Bone marrow aspirate smear — 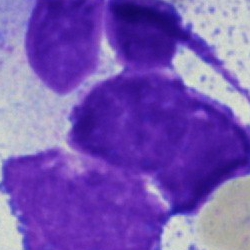
Cell type: artefact.